Bone marrow aspirate smear · brightfield microscopy, 40× oil immersion:
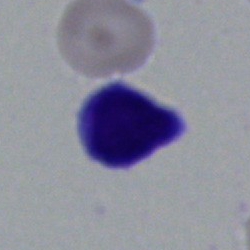

Q: What is the morphological classification of this cell?
A: This is a lymphocyte.